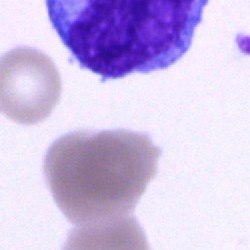 Specimen: bone marrow smear.
Morphological class: blast.